Bone marrow smear · brightfield microscopy, 40× oil immersion — 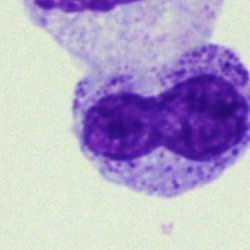Morphological class — metamyelocyte.